40× objective, oil immersion; May-Grünwald-Giemsa/Pappenheim stain; bone marrow smear: 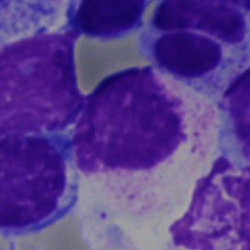The cell is artifact.